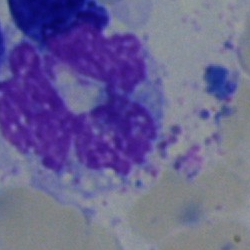
Morphology consistent with a monocyte.